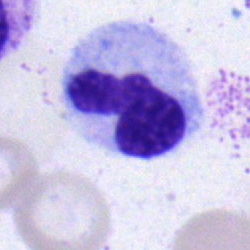

The cell shown is a neutrophil (segmented).